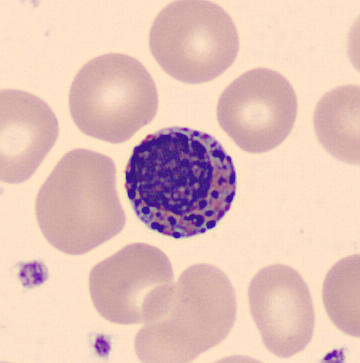 Cell = basophil. Preparation: Peripheral blood film.